Bone marrow aspirate smear; May-Grünwald-Giemsa stain; image size 250×250.
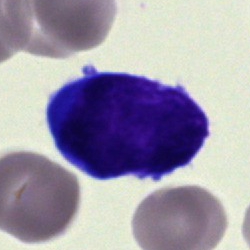Cell = blast cell.